Bone marrow smear; 250×250 px.
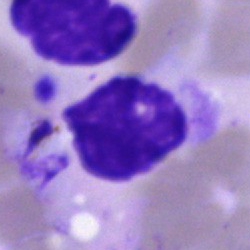
An unidentifiable cell.